Peripheral blood smear — 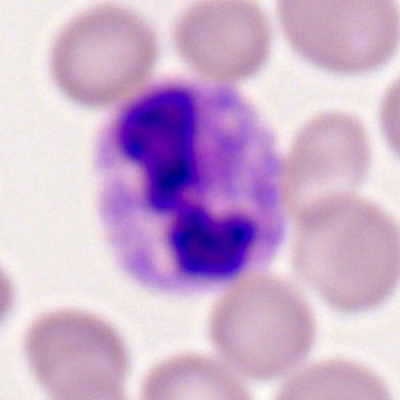 Q: What is the morphological classification of this cell?
A: Polymorphonuclear neutrophil.